Peripheral blood film
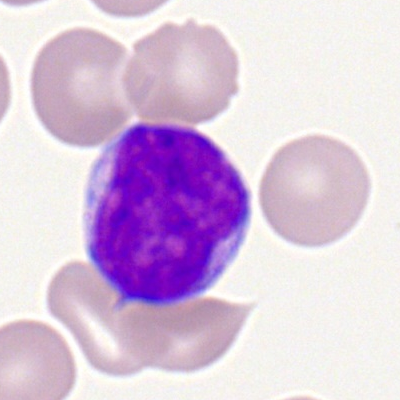

Q: Which cell type is shown here?
A: Myeloblast.